Bone marrow smear
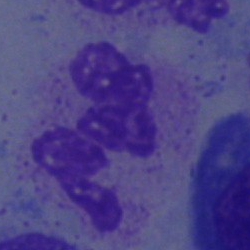
Specimen: bone marrow aspirate smear.
Classification: segmented neutrophil.
Lineage: myeloid.